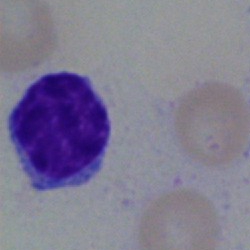
The cell shown is a lymphocyte.